Peripheral blood smear; brightfield, 100× oil-immersion objective:
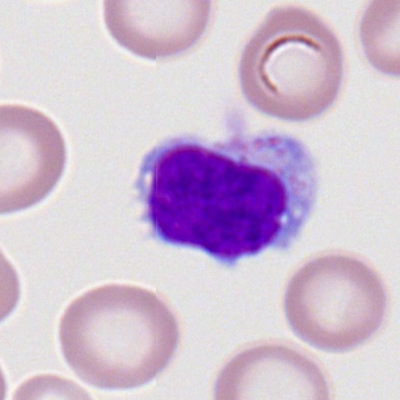

Specimen: peripheral blood smear.
Classification: typical lymphocyte.
Lineage: lymphoid.